Bone marrow aspirate smear
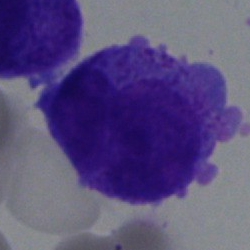

Morphology — blast.